Bone marrow smear · field centered on one cell.
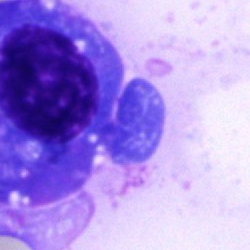
Q: What cell is this?
A: It is a plasmacyte.